Bone marrow aspirate smear: 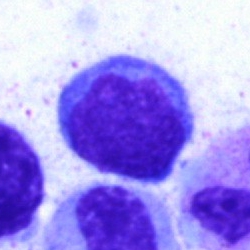
The morphological class is lymphocyte.